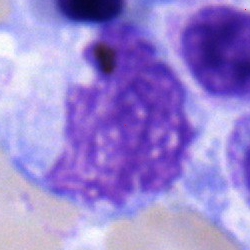 Specimen: bone marrow smear.
Cell type: monocyte.
Lineage: myeloid.